Bone marrow aspirate smear; cell of interest centered in the field: 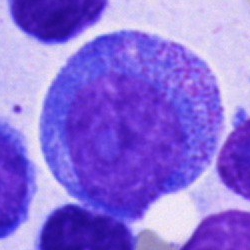 Q: What is the morphological classification of this cell?
A: Promyelocyte.